Brightfield microscopy, 40× oil immersion; bone marrow smear: 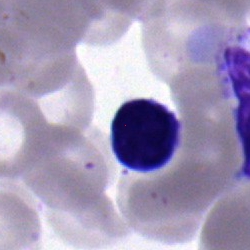Morphological class — lymphocyte.